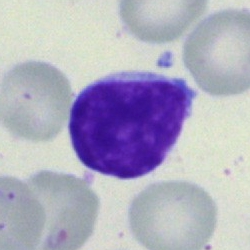
Specimen: bone marrow aspirate smear.
Classification: lymphocyte.
Lineage: lymphoid.